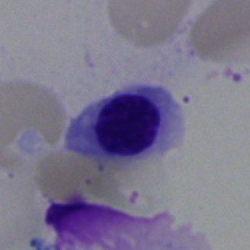

Bone marrow smear showing a normoblast.